250 by 250 pixels · bone marrow smear · Pappenheim-stained: 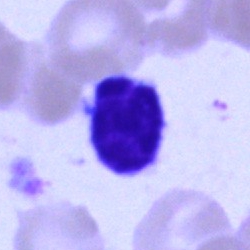
A lymphocyte.